Bone marrow aspirate smear; Pappenheim-stained
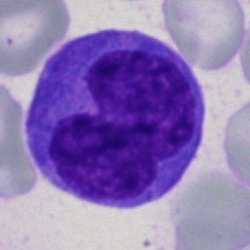 The cell is monocyte.